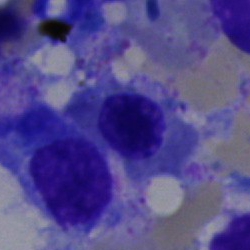

A nucleated red cell on a bone marrow smear.